Romanowsky-type stain · peripheral blood smear · 100× oil immersion
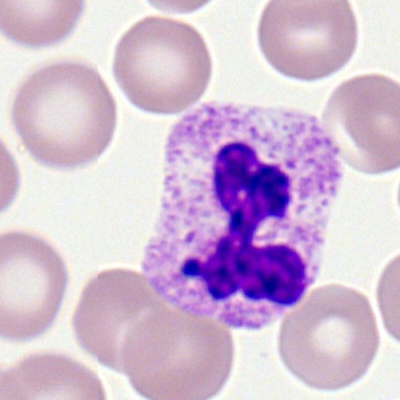 {"cell_type": "neutrophil (segmented)", "lineage": "myeloid"}